Peripheral blood smear · cropped around one cell — 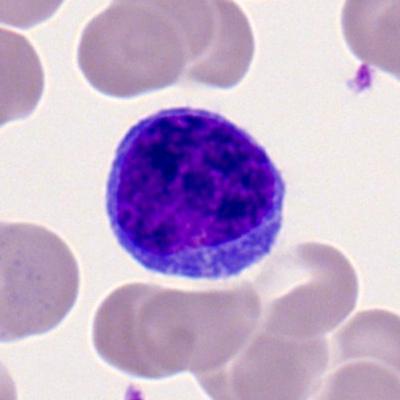

Morphology → typical lymphocyte.